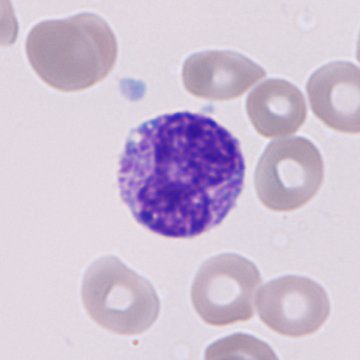 {"cell_type": "immature granulocyte"}

Acquisition: Peripheral blood smear · field centered on one cell.